Bone marrow aspirate smear. Cell of interest centered in the field:
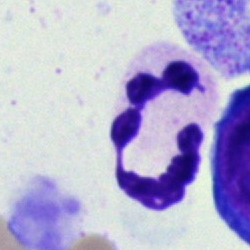
Classification = neutrophil (segmented).